Bone marrow aspirate smear · MGG-stained
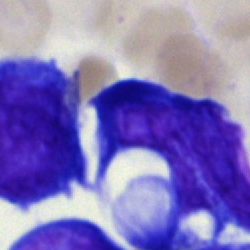
Blast.